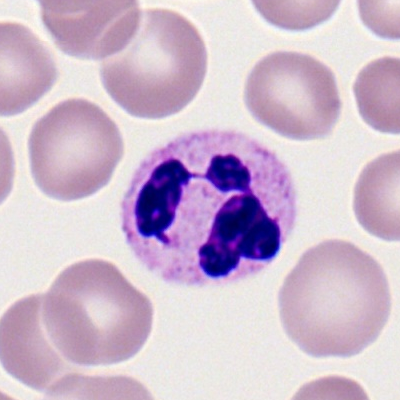
A polymorphonuclear neutrophil.